Bone marrow aspirate smear — 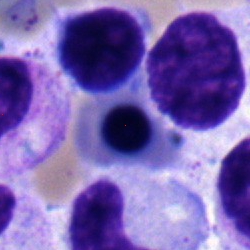
Cell — nucleated red blood cell.